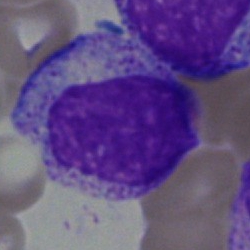Showing a myelocyte.